40× oil immersion; bone marrow smear: 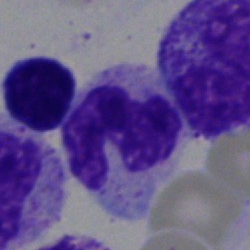

Showing a polymorphonuclear neutrophil.